Bone marrow smear — 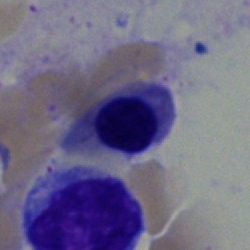Cell type: nucleated red blood cell.